Bone marrow aspirate smear:
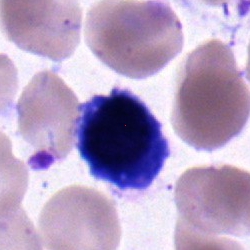 The cell type is nucleated red blood cell.